Peripheral blood smear. 400×400 px
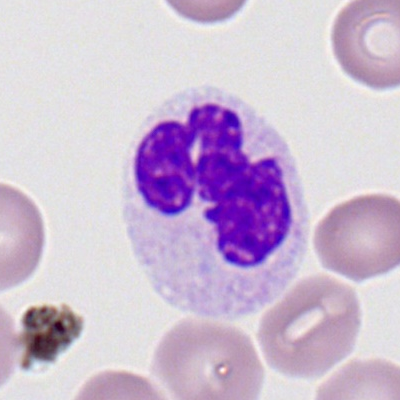

Q: What type of cell is this?
A: Segmented neutrophil.